Bone marrow smear — 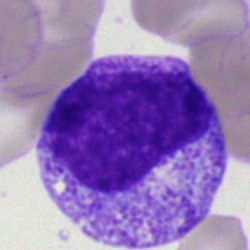
Q: What type of cell is this?
A: Myelocyte.